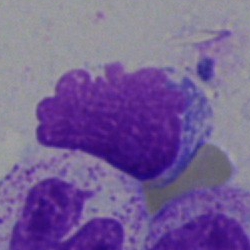
Cell: artifact.